Bone marrow aspirate smear: 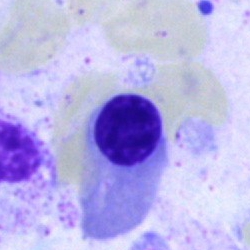 Q: Which cell type is shown here?
A: Normoblast.